Bone marrow smear · single-cell crop.
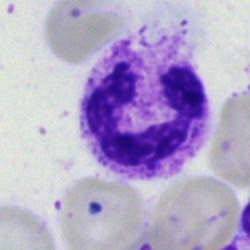 Q: Which cell type is shown here?
A: A polymorphonuclear neutrophil.